Bone marrow aspirate smear.
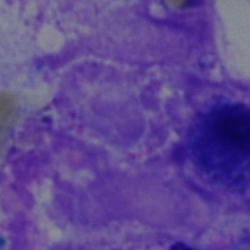
{"cell_type": "artifact"}